Bone marrow smear.
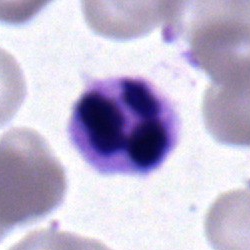
Q: What cell is this?
A: This is a polymorphonuclear neutrophil.